Bone marrow smear.
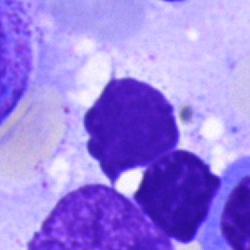Q: What is shown here?
A: This is an artefact.